Bone marrow smear
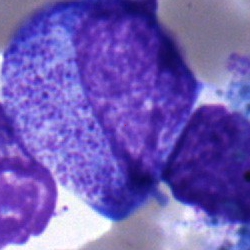

Specimen: bone marrow smear.
Morphological class: progranulocyte.
Lineage: myeloid.